Bone marrow aspirate smear. Brightfield microscopy, 40× oil immersion. May-Grünwald-Giemsa/Pappenheim stain: 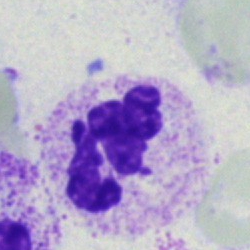
Classification — segmented neutrophil.